Bone marrow smear.
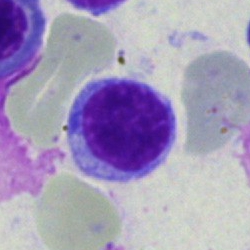
Morphological class — lymphocyte.